Bone marrow aspirate smear
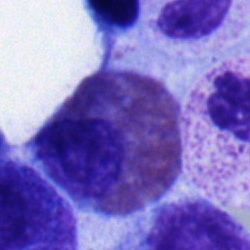
Cell: segmented neutrophil.